250×250 px. Bone marrow aspirate smear
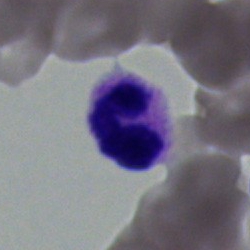Morphology consistent with a neutrophil (segmented).